Peripheral blood smear · 100× objective, oil immersion.
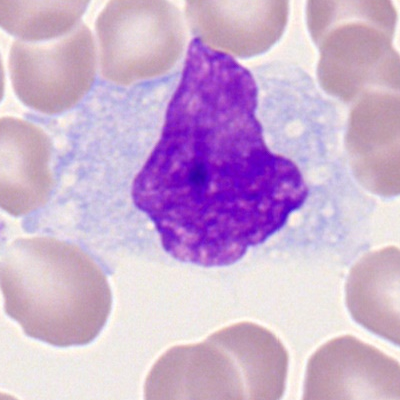 Morphology — monocyte.